Bone marrow smear · cropped around one cell · 250 by 250 pixels — 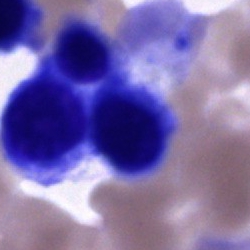Morphology consistent with an unidentifiable cell.